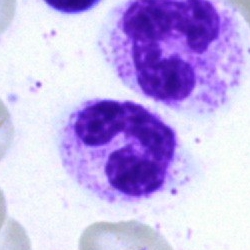Bone marrow smear showing a segmented neutrophil.